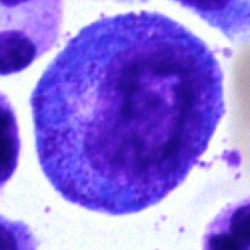A progranulocyte on a bone marrow smear.